Bone marrow aspirate smear · 250×250 px.
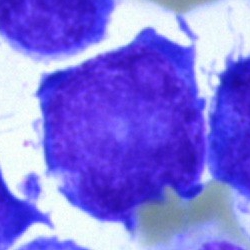 Q: What type of cell is this?
A: This is a blast.